Bone marrow aspirate smear. May-Grünwald-Giemsa/Pappenheim stain
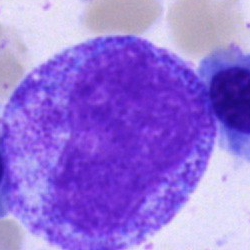Specimen: bone marrow aspirate smear.
Classification: promyelocyte.
Lineage: myeloid.